Bone marrow aspirate smear.
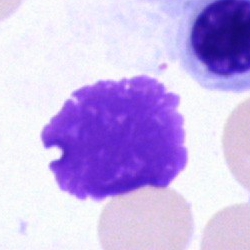

The cell type is artefact.